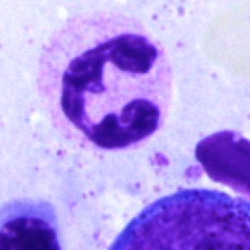Neutrophil (segmented).